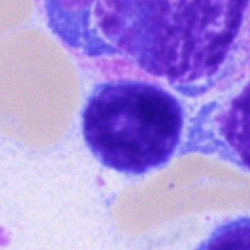

Morphology consistent with a lymphocyte.